Bone marrow aspirate smear: 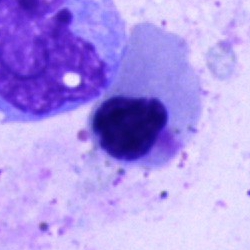
Impression — nucleated red blood cell.